Bone marrow smear:
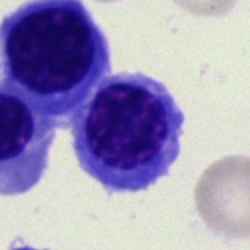 The classification is nucleated red blood cell.